Bone marrow smear · MGG-stained · brightfield microscopy, 40× oil immersion
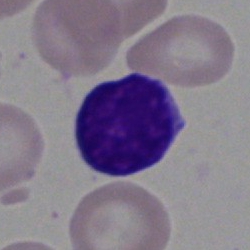 Impression — blast.